Bone marrow smear — 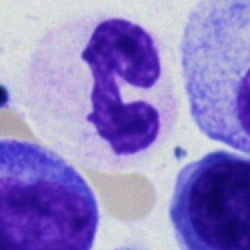Impression — polymorphonuclear neutrophil.